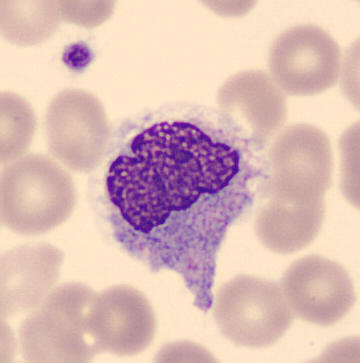
From a peripheral blood smear: a monocyte.